Bone marrow smear. Field centered on one cell. May-Grünwald-Giemsa stain:
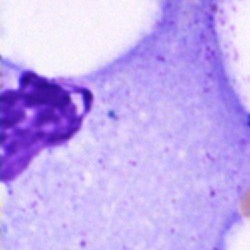

Specimen: bone marrow smear.
Cell: artifact.